Bone marrow aspirate smear · 40× oil immersion: 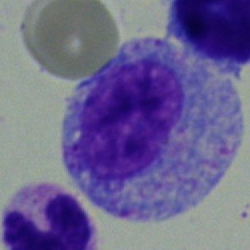Morphological class: myelocyte.